Bone marrow aspirate smear
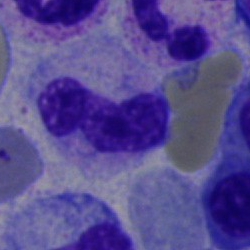Specimen: bone marrow aspirate smear.
Cell type: stab cell.
Lineage: myeloid.